Bone marrow aspirate smear · image size 250×250: 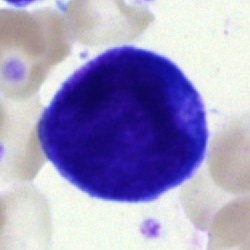
{"cell_type": "blast"}